Cropped around one cell; peripheral blood film
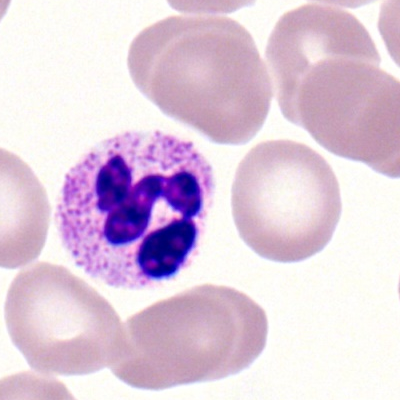The morphological class is polymorphonuclear neutrophil.